Bone marrow smear
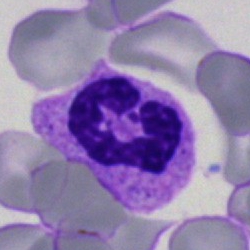

Morphology → segmented neutrophil.